Bone marrow aspirate smear; 250×250 px.
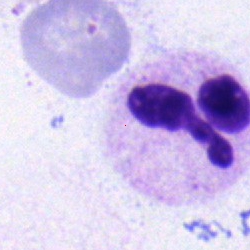 Q: What is the morphological classification of this cell?
A: This is a neutrophil (segmented).